250×250 · bone marrow aspirate smear: 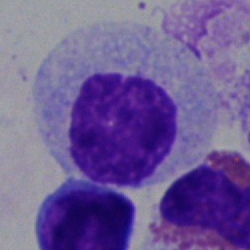

The morphological class is myelocyte.